40× oil immersion · bone marrow aspirate smear: 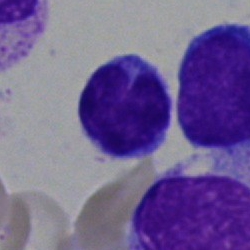
Morphological class: lymphocyte.